Bone marrow smear.
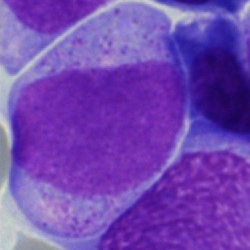
The cell type is blast cell.